May-Grünwald-Giemsa/Pappenheim stain · bone marrow aspirate smear — 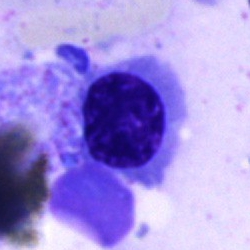 Nucleated red cell.